Romanowsky stain · single-cell crop · peripheral blood smear
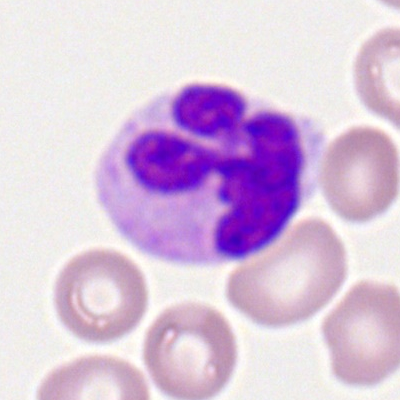Q: What is the morphological classification of this cell?
A: This is a polymorphonuclear neutrophil.